Bone marrow smear:
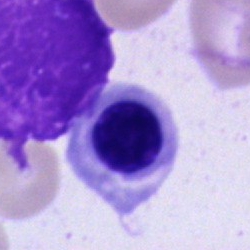 This is a normoblast.